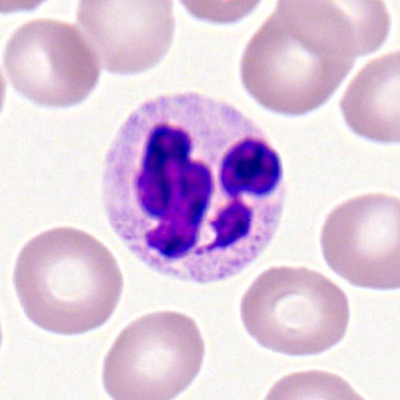
Classification: segmented neutrophil.